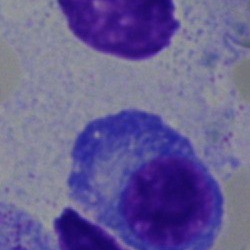
Showing a plasma cell.